Bone marrow smear · 40× oil immersion: 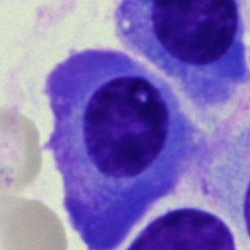 Morphology consistent with a plasma cell.